May-Grünwald-Giemsa/Pappenheim stain · bone marrow aspirate smear.
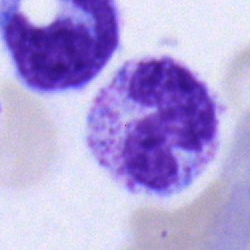Specimen: bone marrow smear.
Cell: neutrophil (band).
Lineage: myeloid.